40× oil immersion; bone marrow smear: 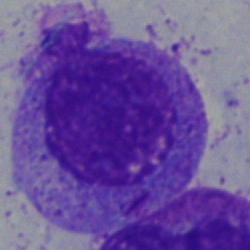
Q: What cell is this?
A: It is a promyelocyte.